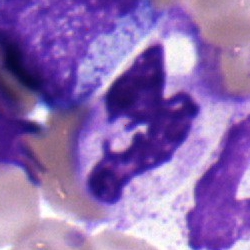
Q: What type of cell is this?
A: A segmented neutrophil.